Bone marrow aspirate smear:
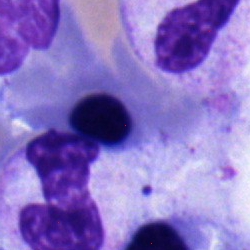
Classification: nucleated red cell.